Bone marrow smear · image size 250×250.
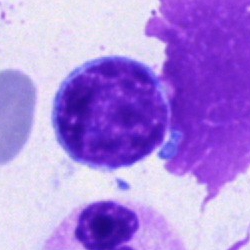Showing a lymphocyte.